Bone marrow aspirate smear
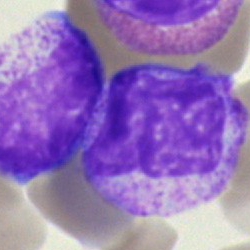

A myelocyte.